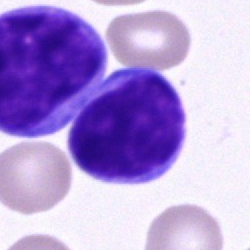 Specimen: bone marrow smear.
Cell type: lymphocyte.
Lineage: lymphoid.